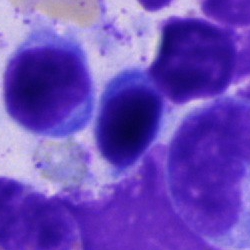 Q: What cell is this?
A: Lymphocyte.